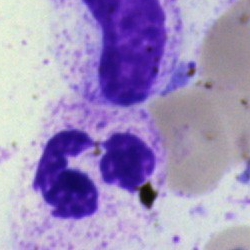

Cell: neutrophil (segmented).